Field centered on one cell; bone marrow aspirate smear
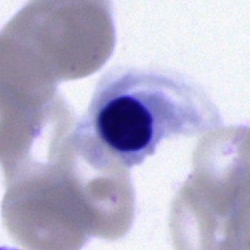The cell shown is an erythroblast.